Bone marrow smear:
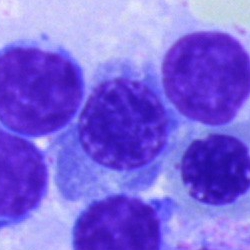
Q: What is the morphological classification of this cell?
A: A nucleated red blood cell.